250×250 px · bone marrow aspirate smear
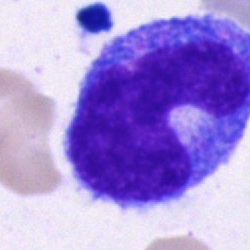 Classification: promyelocyte.